Bone marrow aspirate smear:
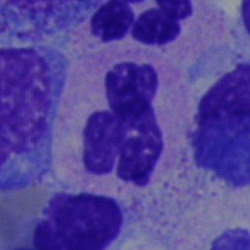 Classification — neutrophil (segmented).